Bone marrow smear; 250 by 250 pixels: 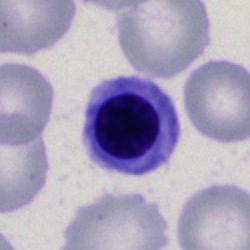

The morphological class is normoblast.